Bone marrow smear: 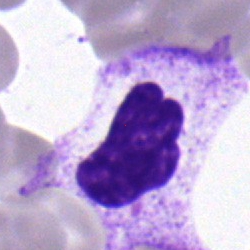
Morphology consistent with a metamyelocyte.